Peripheral blood film. 100× oil immersion. Single-cell crop: 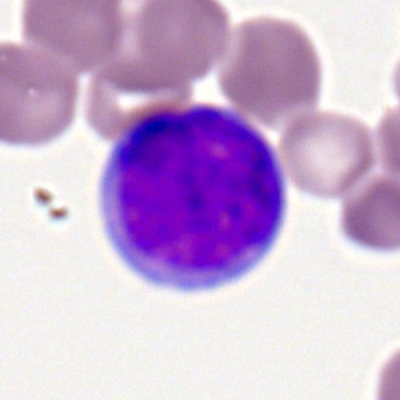Specimen: peripheral blood film.
Morphological class: myeloid blast.
Lineage: myeloid.